Bone marrow aspirate smear — 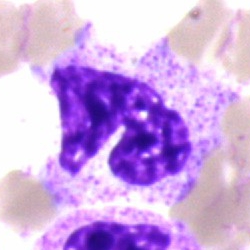
Morphology consistent with a segmented neutrophil.